Image size 250×250 · bone marrow smear · field centered on one cell.
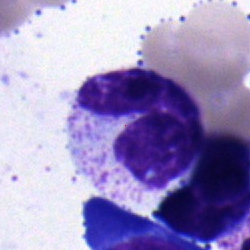
Morphology consistent with a stab cell.